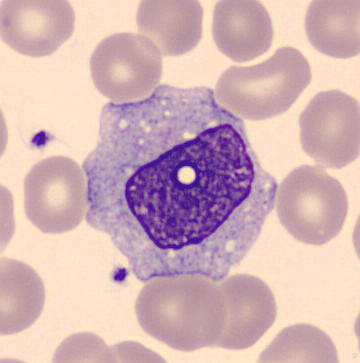{"cell_type": "monocyte", "lineage": "myeloid"}